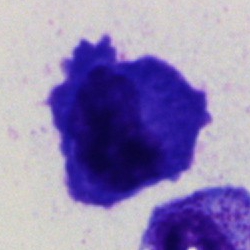

Q: What is shown here?
A: A plasmacyte.